Bone marrow smear
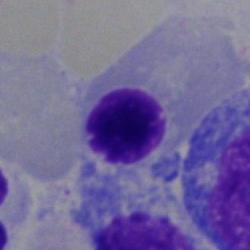

Morphology consistent with an erythroblast.